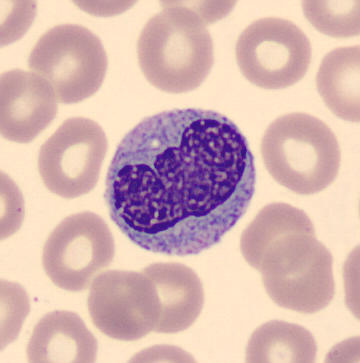 Peripheral blood smear.
Q: What is the morphological classification of this cell?
A: Monocyte.